40× objective, oil immersion. Bone marrow aspirate smear.
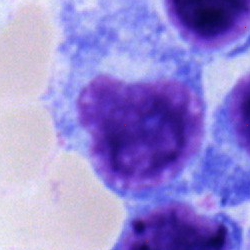 Showing a plasmacyte.